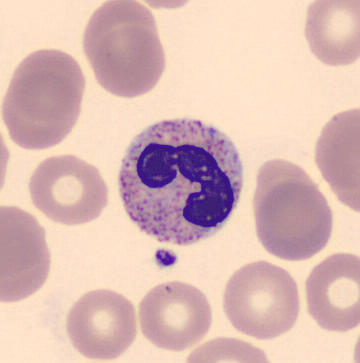

Cell at the center identified as a band neutrophil. Preparation: Peripheral blood smear.